May-Grünwald-Giemsa stain · bone marrow aspirate smear · 250×250:
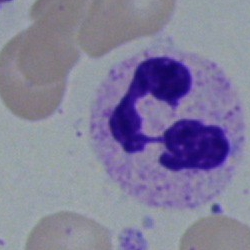
Impression — neutrophil (segmented).